40× objective, oil immersion. Pappenheim-stained. Bone marrow aspirate smear:
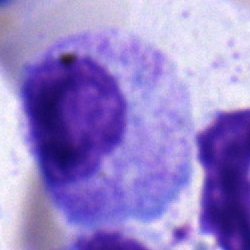 Metamyelocyte.